Peripheral blood smear:
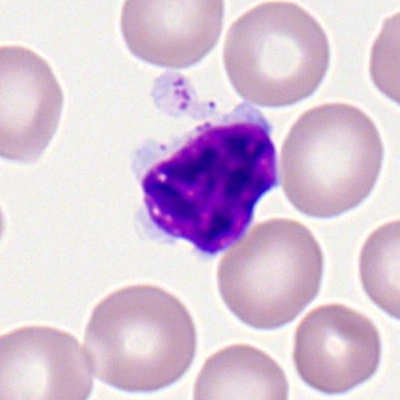
Cell at the center identified as a lymphocyte.